Bone marrow aspirate smear — 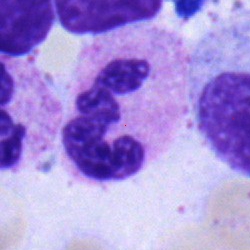Q: What type of cell is this?
A: This is a segmented neutrophil.